May-Grünwald-Giemsa/Pappenheim stain; bone marrow smear — 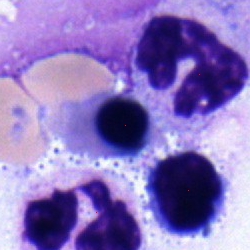
Classification — nucleated red cell.